Peripheral blood film; Romanowsky-stained.
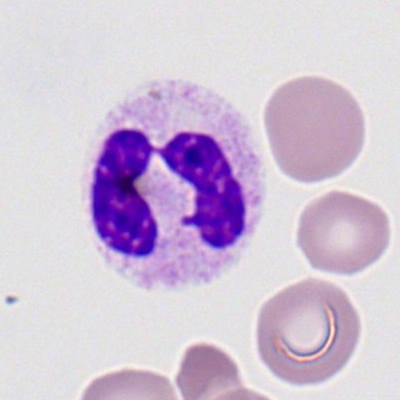Q: What is shown here?
A: It is a polymorphonuclear neutrophil.